MGG-stained; bone marrow smear:
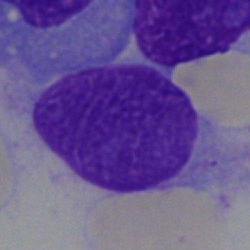

Morphology — artifact.